Peripheral blood smear: 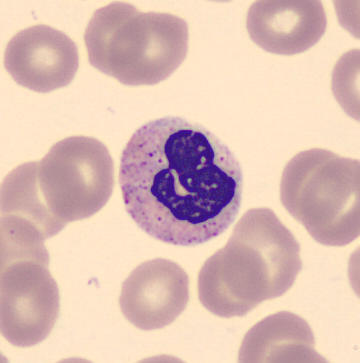

Q: Identify the cell.
A: A segmented neutrophil.